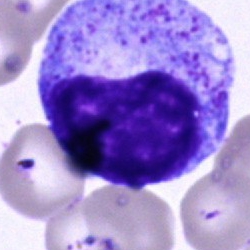
Impression → promyelocyte.